Bone marrow smear. Brightfield, 40× oil-immersion objective: 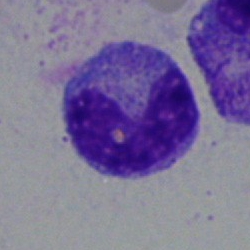

Specimen: bone marrow aspirate smear.
Classification: neutrophil (band).
Lineage: myeloid.